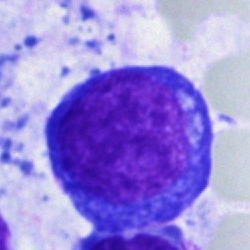

A blast on a bone marrow smear.